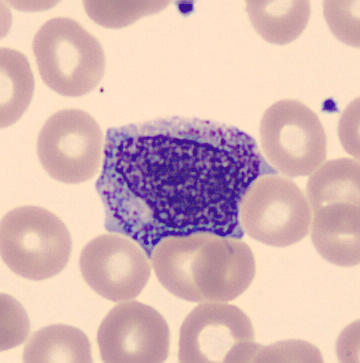Specimen: peripheral blood film.
Cell: myelocyte.